Bone marrow smear: 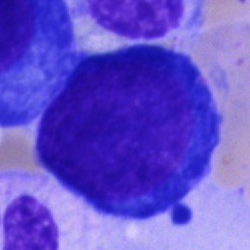 Cell at the center identified as a proerythroblast.